Bone marrow aspirate smear; 40× objective, oil immersion; May-Grünwald-Giemsa/Pappenheim stain.
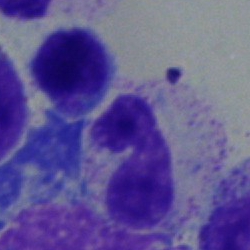

Cell: polymorphonuclear neutrophil.